Peripheral blood film. 100× oil immersion. Romanowsky-stained:
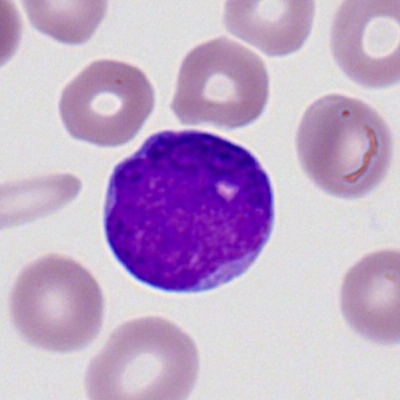
{"cell_type": "myeloblast", "lineage": "myeloid"}